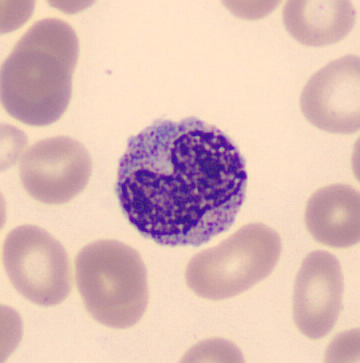
Q: What is the morphological classification of this cell?
A: Metamyelocyte. Peripheral blood film.